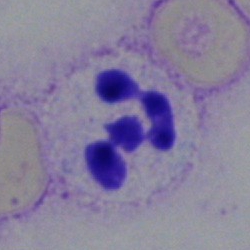

Morphology → polymorphonuclear neutrophil.